Peripheral blood film:
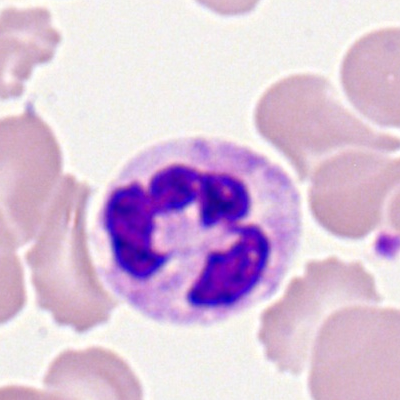
Specimen: peripheral blood smear.
Morphological class: neutrophil (segmented).
Lineage: myeloid.